40× oil immersion · field centered on one cell · bone marrow aspirate smear.
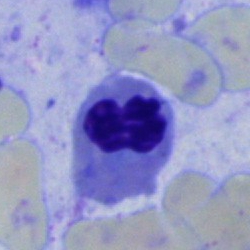
The cell is erythroblast.